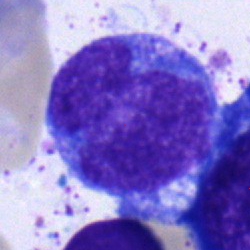This is a monocyte.